Bone marrow smear:
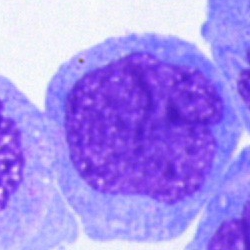{"cell_type": "blast"}